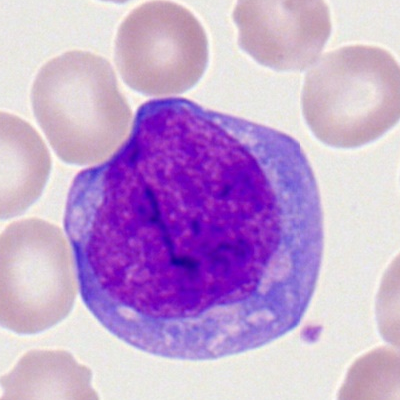
Specimen: peripheral blood film.
Cell type: myeloid blast.